Bone marrow aspirate smear — 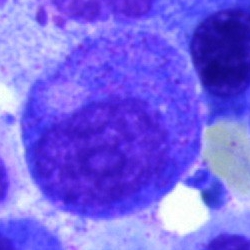Morphological class — promyelocyte.